MGG-stained; bone marrow aspirate smear.
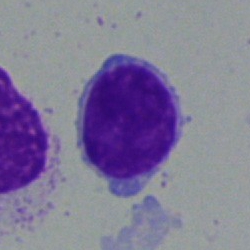 Morphological class: lymphocyte.